Bone marrow aspirate smear:
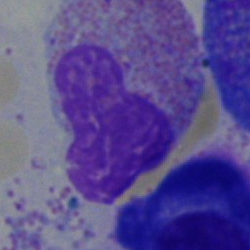

Q: What type of cell is this?
A: Eosinophilic granulocyte.